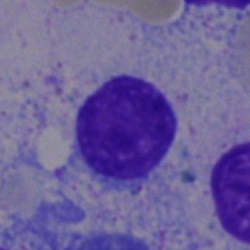 A lymphocyte.